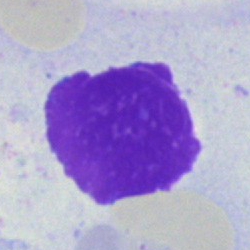
Specimen: bone marrow smear.
Morphological class: artifact.